Brightfield, 40× oil-immersion objective; bone marrow smear
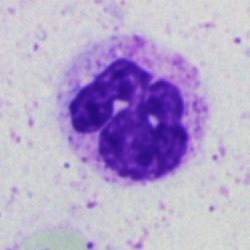

Showing a polymorphonuclear neutrophil.